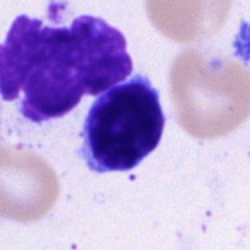Specimen: bone marrow smear.
Cell type: lymphocyte.